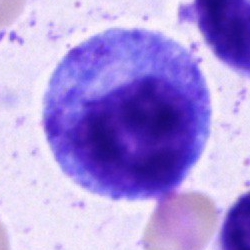Morphology consistent with a progranulocyte.